Bone marrow aspirate smear.
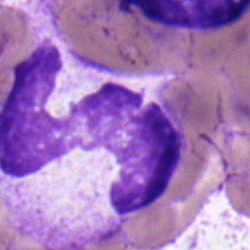 Specimen: bone marrow smear.
Cell: polymorphonuclear neutrophil.